Cell of interest centered in the field · bone marrow smear
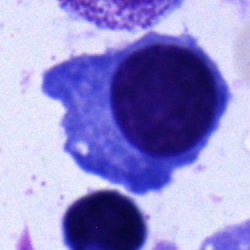
The classification is plasma cell.